Bone marrow smear:
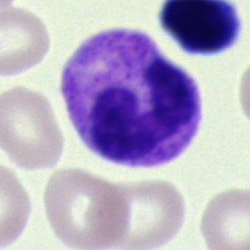
{"cell_type": "stab cell", "lineage": "myeloid"}